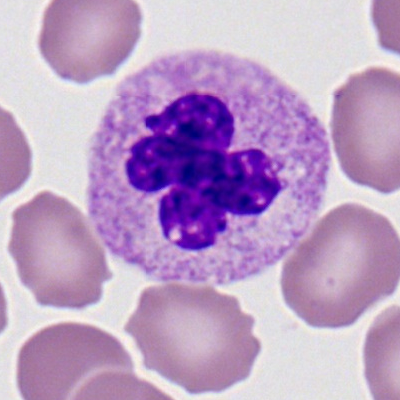
Cell = segmented neutrophil.